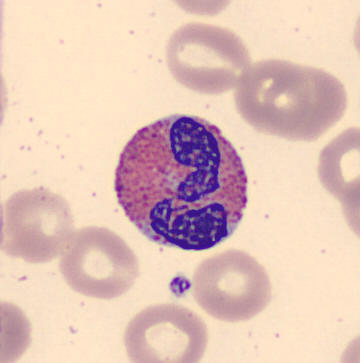 {"cell_type": "eosinophilic granulocyte", "lineage": "myeloid"}

Peripheral blood film.